Bone marrow smear:
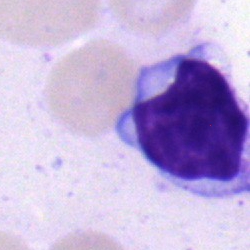 Q: Identify the cell.
A: Lymphocyte.